Bone marrow smear:
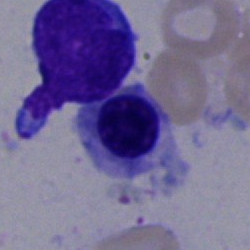 Showing a nucleated red cell.